Bone marrow aspirate smear; 250×250 px; cell of interest centered in the field
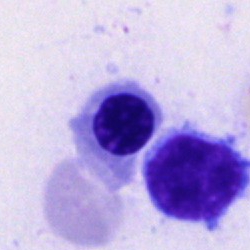
Cell type: normoblast.